Bone marrow aspirate smear · cropped around one cell · MGG-stained: 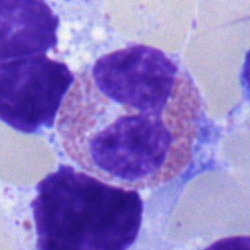
Showing an eosinophilic granulocyte.